Cell of interest centered in the field · bone marrow aspirate smear.
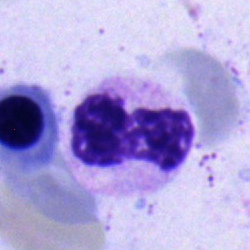 The morphological class is neutrophil (segmented).